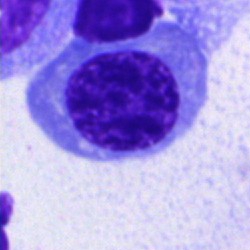

Morphological class — nucleated red cell.